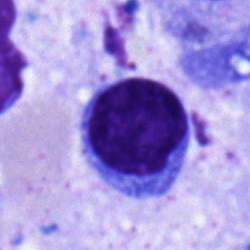 {"cell_type": "lymphocyte", "lineage": "lymphoid"}